Bone marrow aspirate smear:
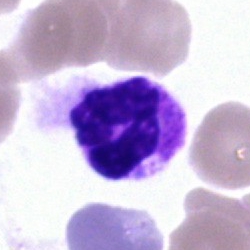 Cell type = polymorphonuclear neutrophil.